Pappenheim-stained · bone marrow aspirate smear · cropped around one cell:
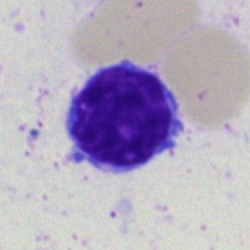
Morphological class = lymphocyte.